Field centered on one cell; image size 250×250; bone marrow smear: 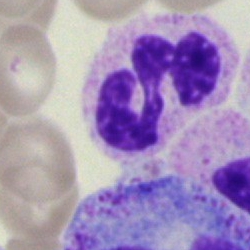 Morphological class — polymorphonuclear neutrophil.